Bone marrow smear:
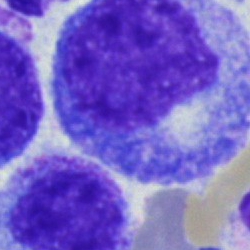 The morphological class is promyelocyte.